Image size 400×400; peripheral blood smear; cropped around one cell — 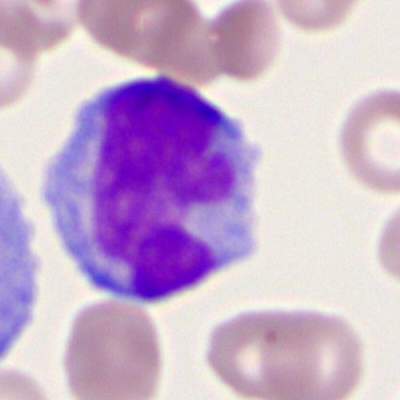Specimen: peripheral blood smear.
Morphological class: monocyte.
Lineage: myeloid.